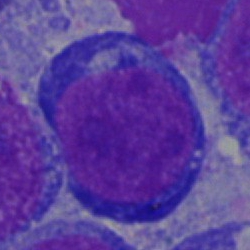Q: What cell is this?
A: This is a blast.